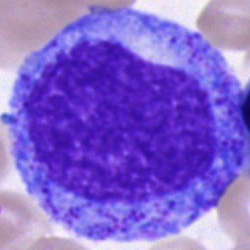

Single-cell crop from a bone marrow smear: promyelocyte.